Bone marrow aspirate smear: 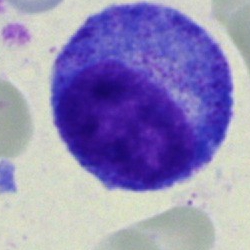

Cell = promyelocyte.